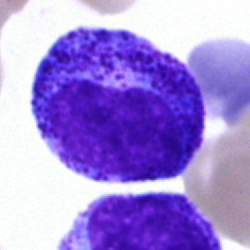
Bone marrow smear showing a promyelocyte.